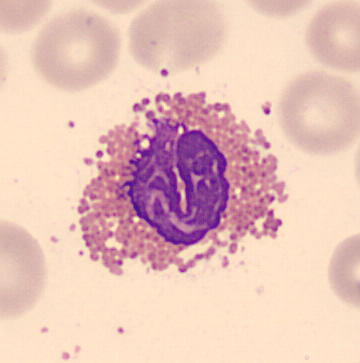
Peripheral blood film.
Q: Which cell type is shown here?
A: It is an eosinophil.